Bone marrow smear · brightfield, 40× oil-immersion objective · image size 250×250
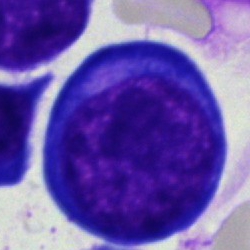

Showing a proerythroblast.